Bone marrow smear:
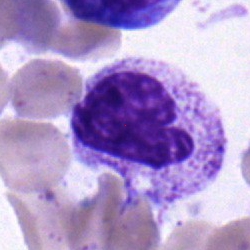
Q: What is shown here?
A: This is a band neutrophil.